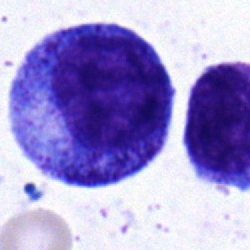
Q: What cell is this?
A: It is a progranulocyte.